40× objective, oil immersion · bone marrow smear: 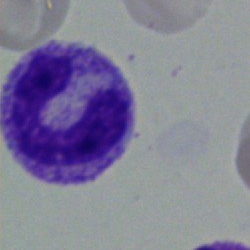 Classification = band neutrophil.